Field centered on one cell. Bone marrow aspirate smear:
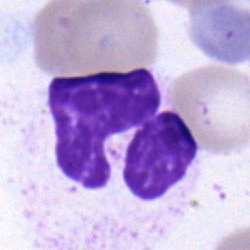{"cell_type": "polymorphonuclear neutrophil"}